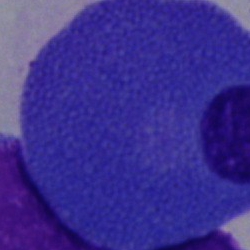Bone marrow aspirate smear, cell at the center — plasma cell.